Bone marrow aspirate smear
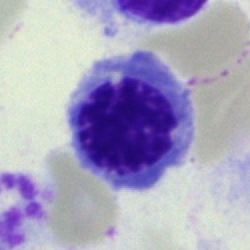

Morphological class: erythroblast.